Bone marrow aspirate smear — 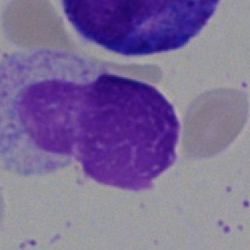 {"cell_type": "artefact"}